Brightfield, 100× oil-immersion objective; peripheral blood film.
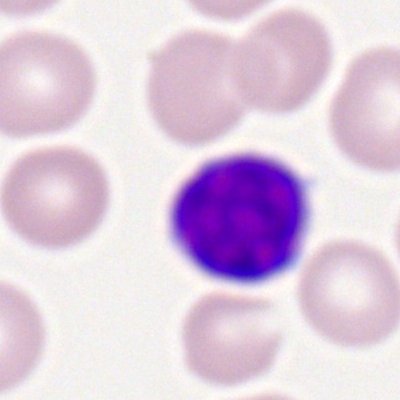Classification: typical lymphocyte.